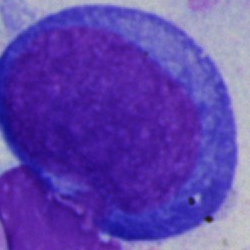Cell type — proerythroblast.